Peripheral blood smear
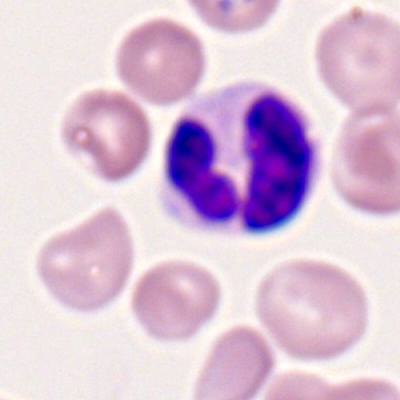 Cell type = segmented neutrophil.